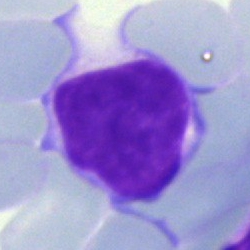 Impression → artefact.